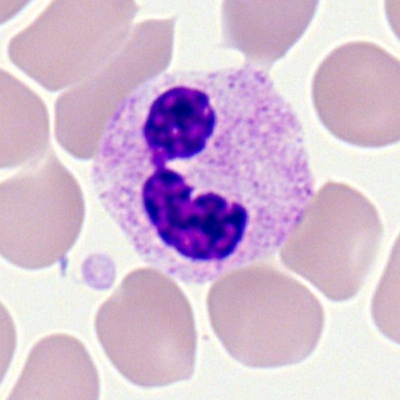
Specimen: peripheral blood smear.
Cell: neutrophil (segmented).
Lineage: myeloid.